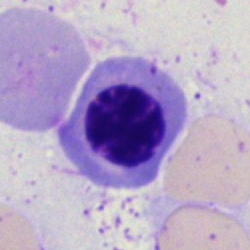

Bone marrow aspirate smear, cell at the center — nucleated red cell.